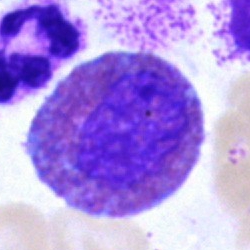

Q: What type of cell is this?
A: This is an eosinophil.